Bone marrow aspirate smear. 250 by 250 pixels: 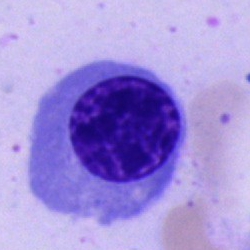

The morphological class is normoblast.